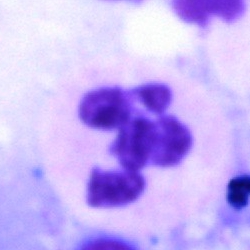Bone marrow smear showing a polymorphonuclear neutrophil.